250×250; bone marrow aspirate smear.
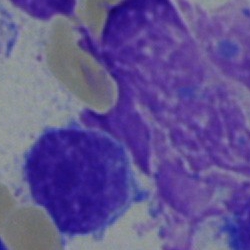
Morphological class = lymphocyte.